Bone marrow smear
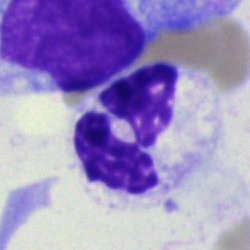Impression → segmented neutrophil.